Bone marrow aspirate smear: 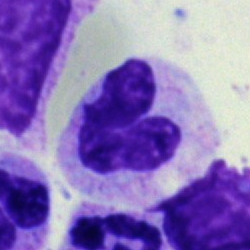
The classification is segmented neutrophil.